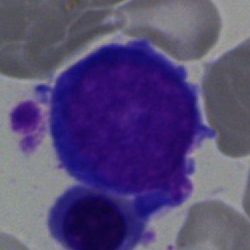Cell type: nucleated red cell.